Bone marrow aspirate smear:
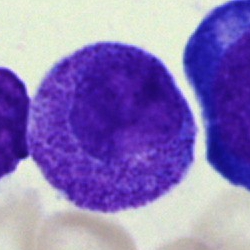
{"cell_type": "progranulocyte", "lineage": "myeloid"}